Bone marrow aspirate smear
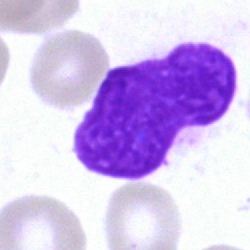
Morphological class — artifact.